Bone marrow smear:
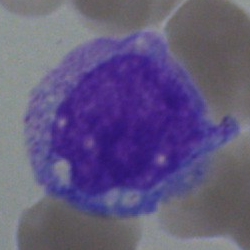Monocyte.